Image size 250×250. 40× objective, oil immersion. Bone marrow aspirate smear: 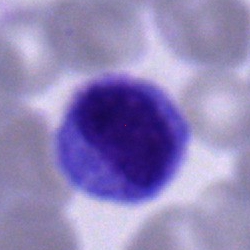

Morphology — metamyelocyte.